Bone marrow smear: 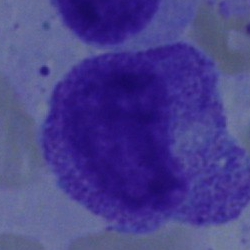

Cell type — myelocyte.